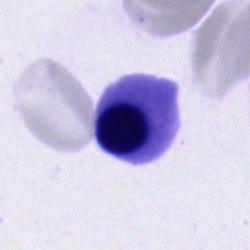A nucleated red blood cell on a bone marrow smear.